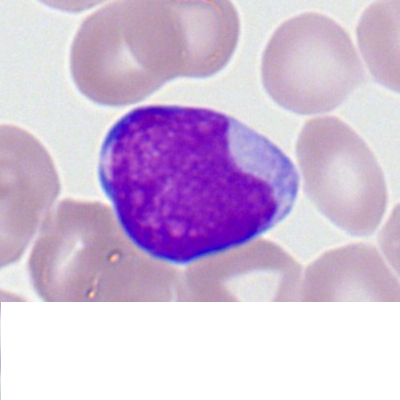

Impression — myeloblast.